Bone marrow aspirate smear · MGG-stained · 250 by 250 pixels
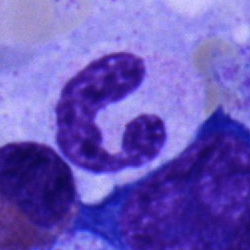

Showing a segmented neutrophil.